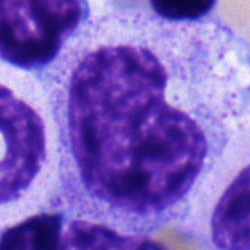{"cell_type": "metamyelocyte", "lineage": "myeloid"}